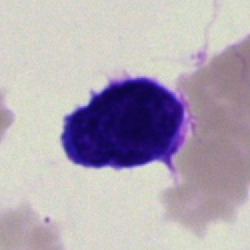

Cell: blast cell.